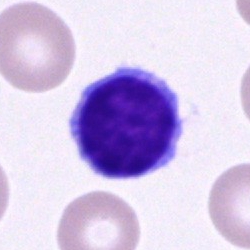 This is a lymphocyte.